Peripheral blood smear: 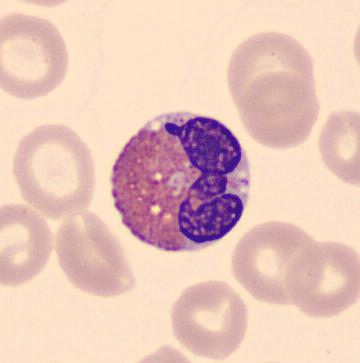

Identified as an eosinophil.